Pappenheim-stained · brightfield microscopy, 40× oil immersion · bone marrow aspirate smear: 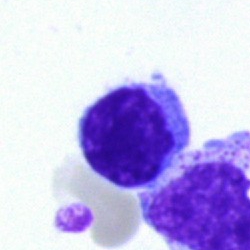

Morphology consistent with a lymphocyte.